Bone marrow aspirate smear · cell of interest centered in the field:
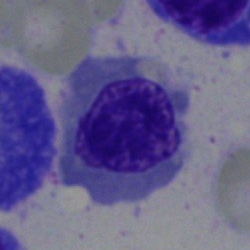
A normoblast.